Bone marrow aspirate smear. Brightfield microscopy, 40× oil immersion: 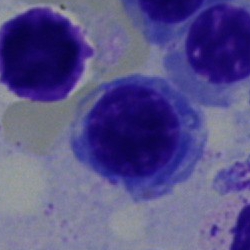 Erythroblast.